Bone marrow aspirate smear.
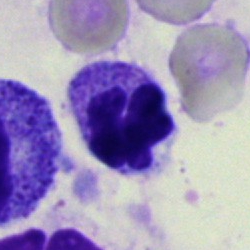

{"cell_type": "neutrophil (segmented)", "lineage": "myeloid"}